Bone marrow aspirate smear
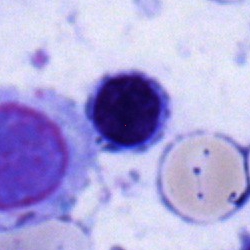

Impression → normoblast.